Bone marrow smear · MGG-stained · 40× oil immersion.
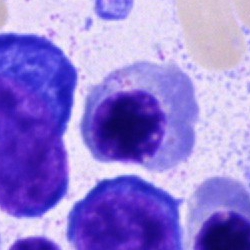 The classification is normoblast.